250 by 250 pixels. Bone marrow smear.
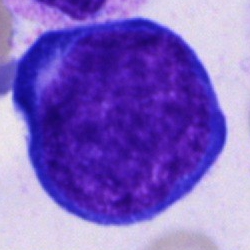
Morphological class = proerythroblast.